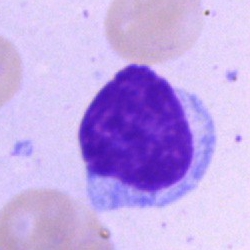

Specimen: bone marrow smear.
Morphological class: lymphocyte.
Lineage: lymphoid.